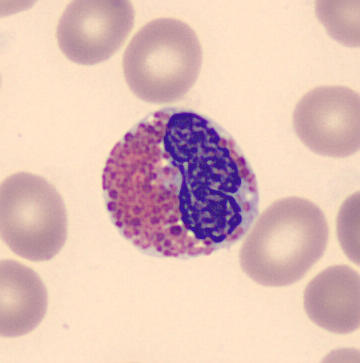Peripheral blood smear.

Eosinophil.